May-Grünwald-Giemsa stain. Bone marrow aspirate smear.
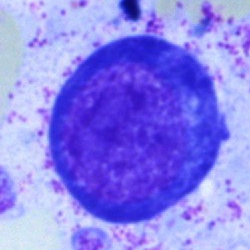Cell — pronormoblast.